Bone marrow smear.
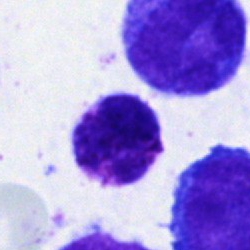

Cell: basophilic granulocyte.